Peripheral blood smear; cropped around one cell — 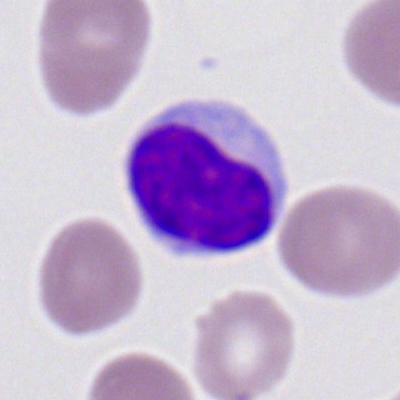
{"cell_type": "typical lymphocyte", "lineage": "lymphoid"}